MGG-stained. Cell of interest centered in the field. Bone marrow aspirate smear
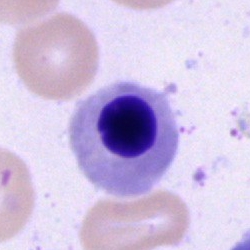 Specimen: bone marrow smear.
Classification: erythroblast.